100× objective, oil immersion. Peripheral blood film:
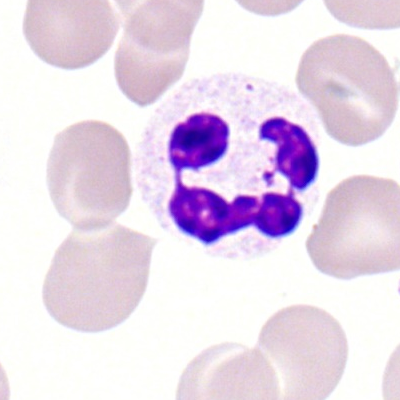

Specimen: peripheral blood smear.
Classification: polymorphonuclear neutrophil.